Single-cell crop; bone marrow aspirate smear — 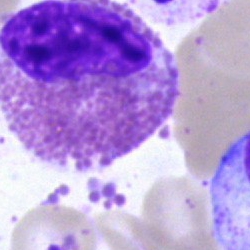
Impression → eosinophil.